Bone marrow aspirate smear:
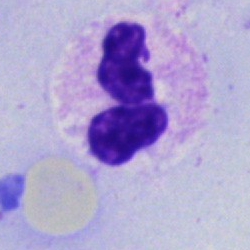
The cell shown is a neutrophil (segmented).